CellaVision DM96 · peripheral blood film · cropped around one cell: 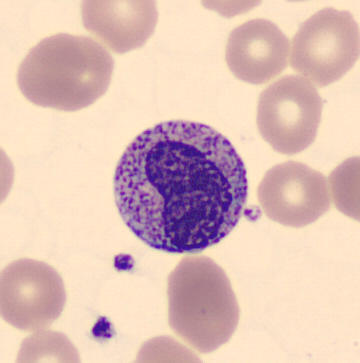Q: What type of cell is this?
A: A metamyelocyte.